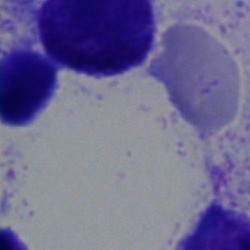
Cell at the center identified as an artifact.